Bone marrow smear; 250×250; brightfield microscopy, 40× oil immersion.
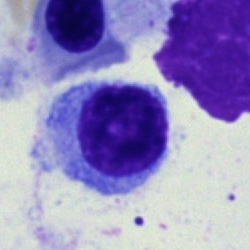

Classification — lymphocyte.